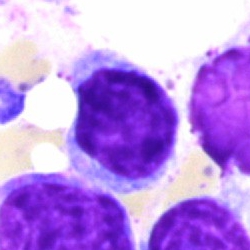Q: Which cell type is shown here?
A: Lymphocyte.